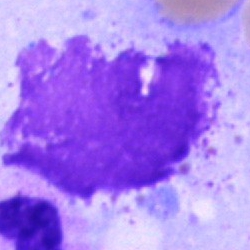 Morphology — artefact.